Bone marrow aspirate smear — 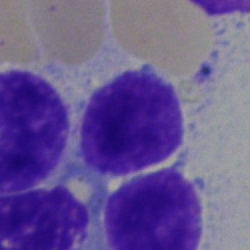
Morphology consistent with a lymphocyte.